360 by 363 pixels. Peripheral blood film.
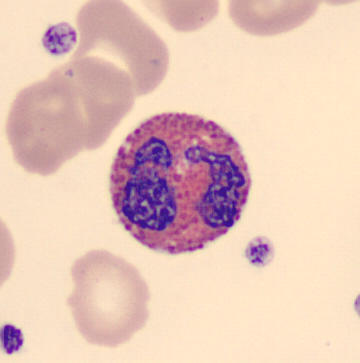

Cell — eosinophilic granulocyte.